Bone marrow smear:
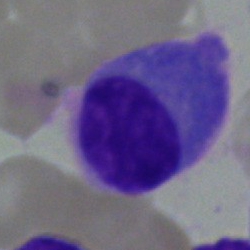

Morphology — plasmacyte.